Bone marrow aspirate smear — 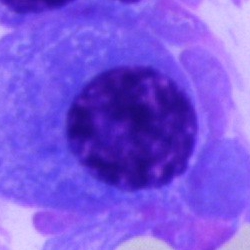
Morphology — plasmacyte.